Bone marrow aspirate smear: 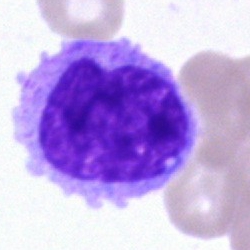
Morphology → monocyte.